Bone marrow aspirate smear
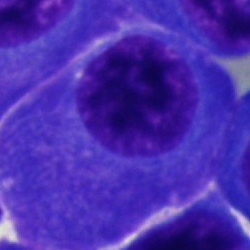

This is a plasma cell.